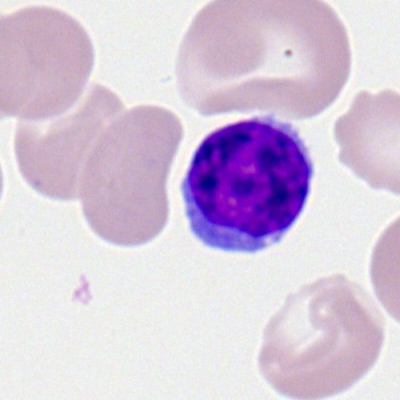
Specimen: peripheral blood film.
Morphological class: typical lymphocyte.